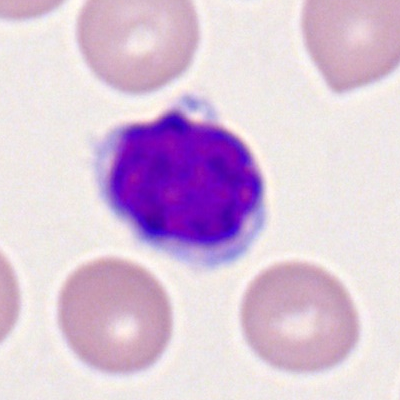 {"cell_type": "lymphocyte", "lineage": "lymphoid"}